40× objective, oil immersion; bone marrow smear
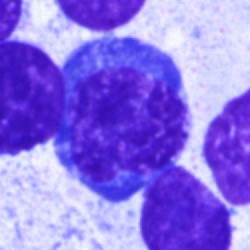

{"cell_type": "nucleated red cell", "lineage": "erythroid"}